Bone marrow aspirate smear; May-Grünwald-Giemsa stain; 250 by 250 pixels
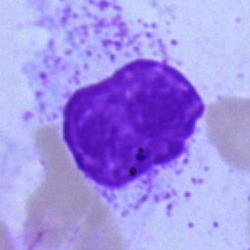
Artefact.